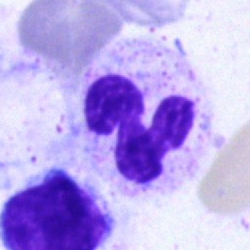

Morphology consistent with a neutrophil (segmented).